Bone marrow smear · cropped around one cell.
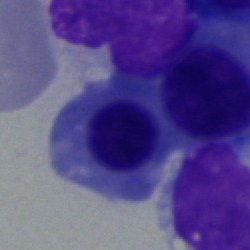

Morphological class — nucleated red blood cell.